Peripheral blood smear · Romanowsky-stained · 400×400.
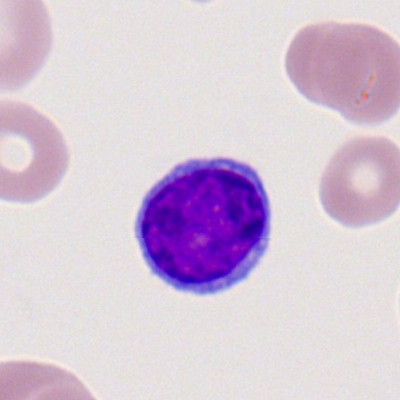 Q: What is shown here?
A: Typical lymphocyte.